Peripheral blood film
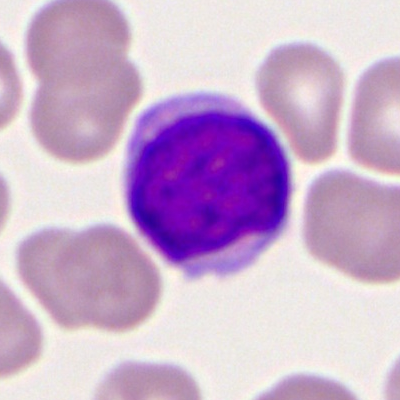 The cell shown is a typical lymphocyte.